May-Grünwald-Giemsa/Pappenheim stain. Bone marrow aspirate smear. 250×250 px — 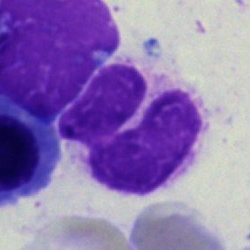This is an artefact.